Bone marrow smear. 40× oil immersion. Image size 250×250.
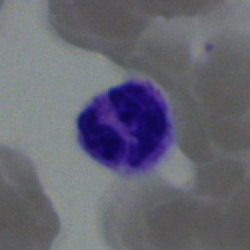Classification — neutrophil (segmented).